Bone marrow aspirate smear · 250 by 250 pixels: 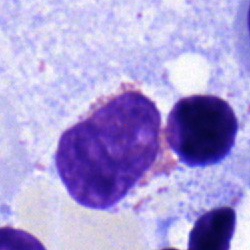 Cell at the center identified as an eosinophil.